Bone marrow smear. Cropped around one cell:
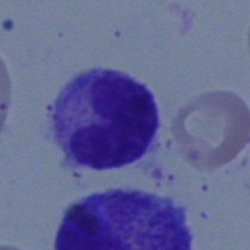

Stab cell.